250×250 px · bone marrow aspirate smear · field centered on one cell:
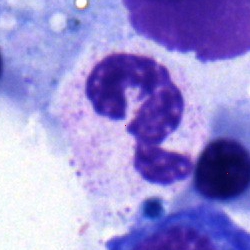
The cell shown is a segmented neutrophil.